Field centered on one cell · 40× objective, oil immersion · bone marrow aspirate smear: 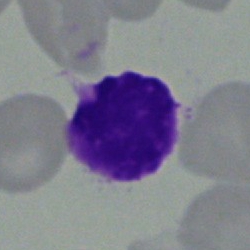Showing an artifact.